Bone marrow smear; 40× oil immersion
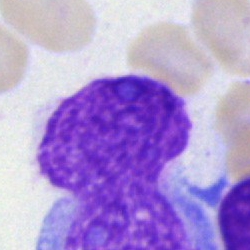The cell shown is an artefact.